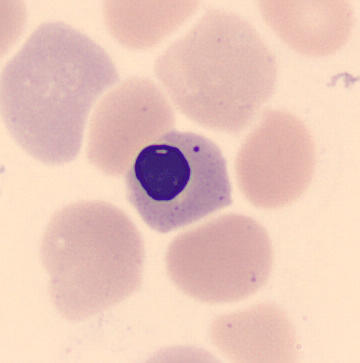 Single-cell crop from a peripheral blood smear: nucleated red blood cell.